May-Grünwald-Giemsa/Pappenheim stain; bone marrow aspirate smear
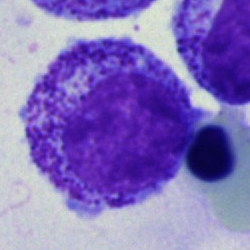Cell type = progranulocyte.